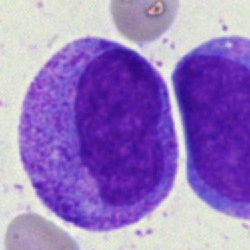
Cell type — progranulocyte.